Bone marrow aspirate smear:
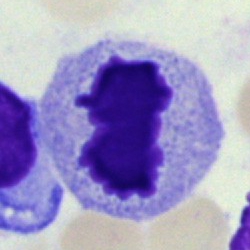
Specimen: bone marrow aspirate smear.
Cell type: artefact.